Bone marrow smear: 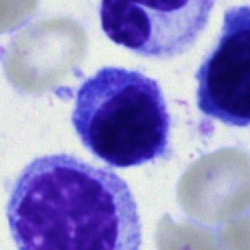
Specimen: bone marrow smear.
Morphological class: unidentifiable cell.